Bone marrow smear
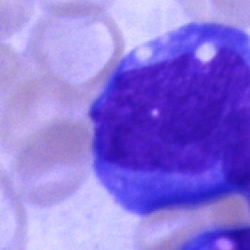
Impression → blast.